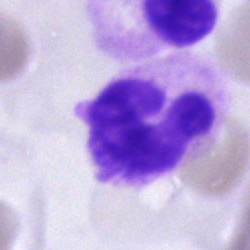The cell is segmented neutrophil.